Bone marrow smear · MGG-stained: 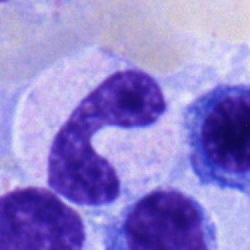
Cell type — band-form neutrophil.